Bone marrow aspirate smear; 250×250: 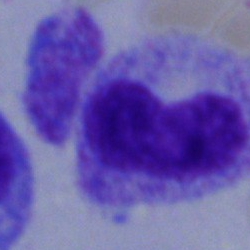

Specimen: bone marrow smear.
Cell: metamyelocyte.
Lineage: myeloid.